Peripheral blood film · M8 digital microscope (Precipoint), 100× oil immersion — 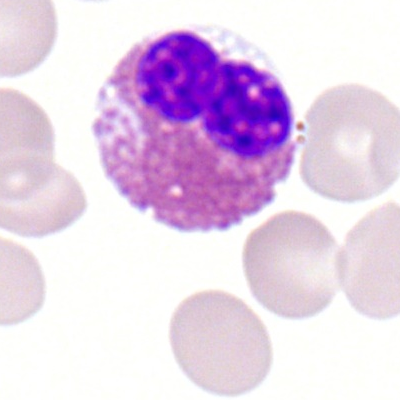Cell: eosinophilic granulocyte.